Bone marrow smear:
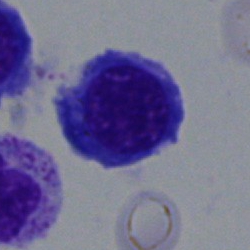A nucleated red cell.